Bone marrow smear.
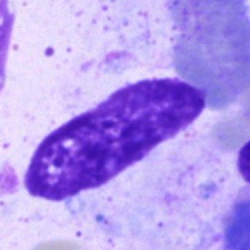Q: What is shown here?
A: It is an artifact.